Bone marrow aspirate smear
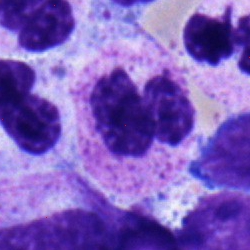

The cell shown is a polymorphonuclear neutrophil.